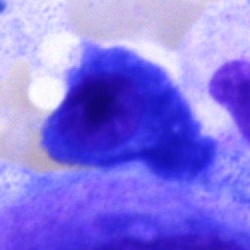
The cell shown is a plasmacyte.